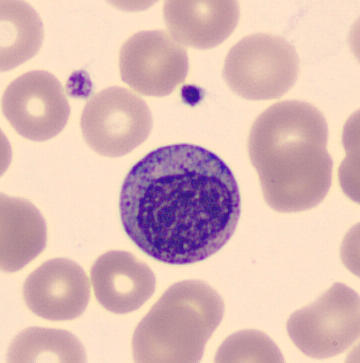Single-cell crop from a peripheral blood smear: myelocyte.